Bone marrow aspirate smear
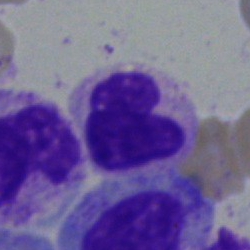 Q: What type of cell is this?
A: Polymorphonuclear neutrophil.